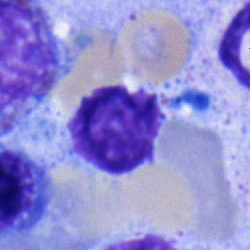Single-cell crop from a bone marrow smear: lymphocyte.